Bone marrow aspirate smear.
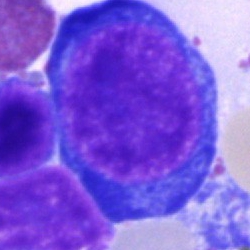Q: What type of cell is this?
A: It is a pronormoblast.